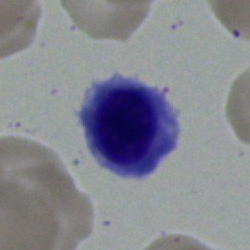
{"cell_type": "erythroblast"}